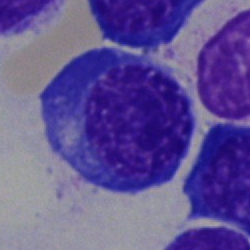
Bone marrow aspirate smear, cell at the center — nucleated red blood cell.